Cell of interest centered in the field · peripheral blood film:
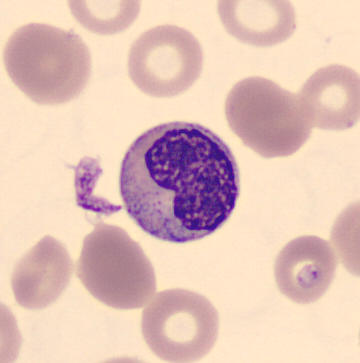

Impression → metamyelocyte.